Brightfield, 40× oil-immersion objective · bone marrow smear:
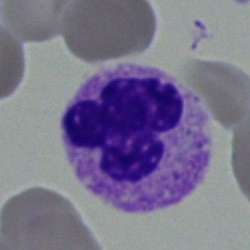Q: What type of cell is this?
A: This is a neutrophil (segmented).